Bone marrow aspirate smear.
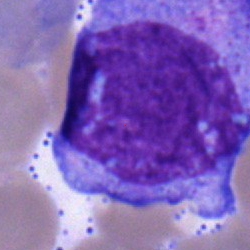Showing a blast.